Bone marrow smear.
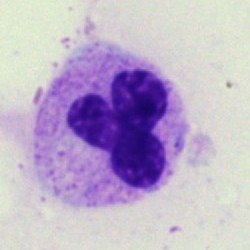
Cell type — polymorphonuclear neutrophil.